Romanowsky stain · peripheral blood smear · cell of interest centered in the field: 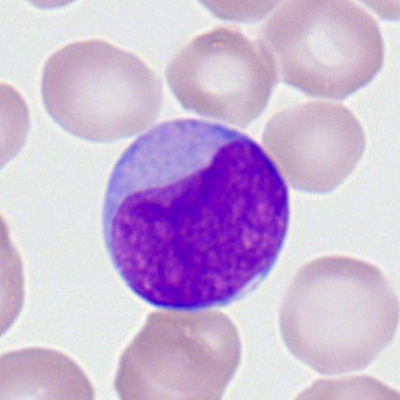The cell shown is a myeloid blast.